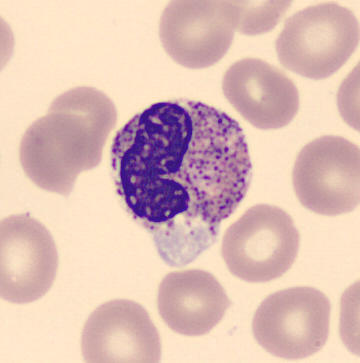
Image: Peripheral blood film. Identified as a stab cell.